Bone marrow aspirate smear · single-cell crop.
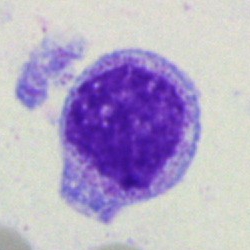{"cell_type": "myelocyte"}